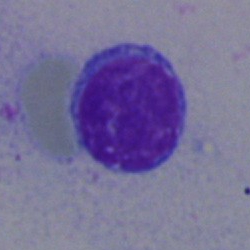 Q: What type of cell is this?
A: A lymphocyte.